Bone marrow aspirate smear.
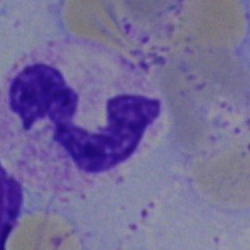

Cell type = segmented neutrophil.